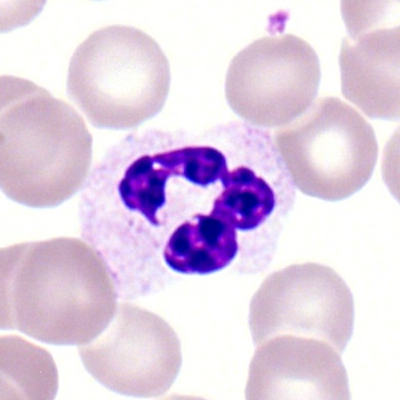
Specimen: peripheral blood smear.
Cell type: segmented neutrophil.